Bone marrow aspirate smear:
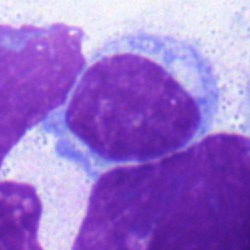Impression → segmented neutrophil.